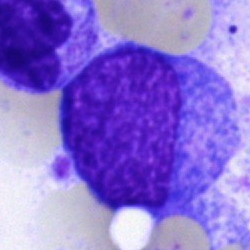Morphological class = promyelocyte.